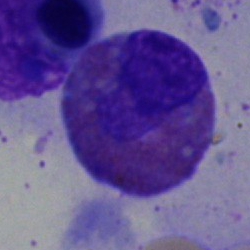
Cell: eosinophil.